May-Grünwald-Giemsa stain. Bone marrow aspirate smear:
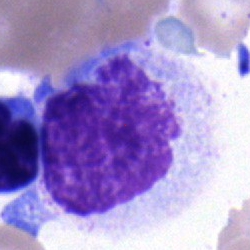

Cell: myelocyte.